Bone marrow smear:
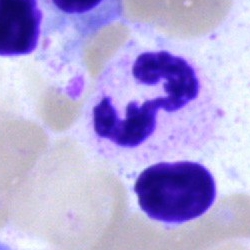
Classification = polymorphonuclear neutrophil.